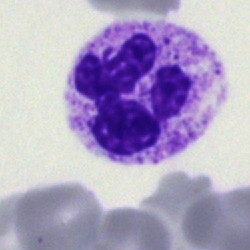 Q: What cell is this?
A: This is a segmented neutrophil.